Image size 250×250 · bone marrow smear:
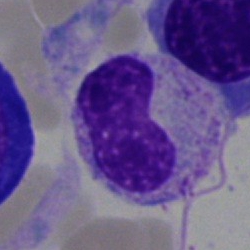Specimen: bone marrow smear.
Morphological class: band-form neutrophil.